Bone marrow aspirate smear. Single-cell crop
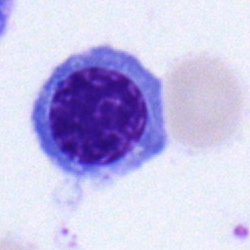

Cell at the center identified as an erythroblast.